May-Grünwald-Giemsa stain · bone marrow aspirate smear
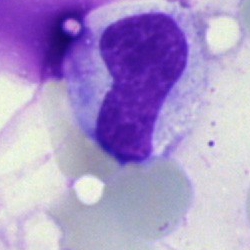 Q: What cell is this?
A: A neutrophil (band).